250×250 px; bone marrow smear — 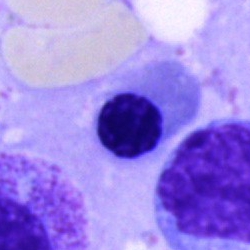{"cell_type": "normoblast"}